MGG-stained; bone marrow aspirate smear; 250×250 px — 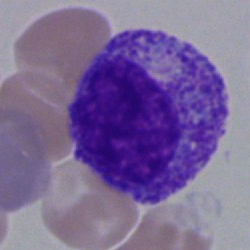
The cell shown is a myelocyte.